Bone marrow aspirate smear: 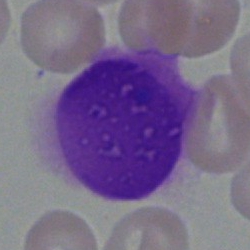
Artifact.